Pappenheim-stained · 40× objective, oil immersion · bone marrow smear:
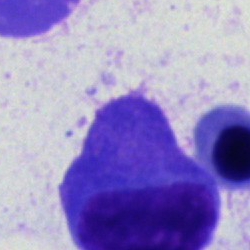Cell type — plasmacyte.